Romanowsky-type stain · peripheral blood smear: 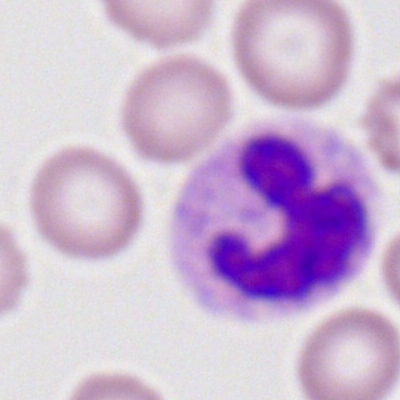Morphology → segmented neutrophil.